Peripheral blood smear
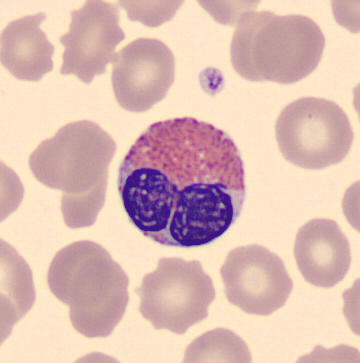
Q: Which cell type is shown here?
A: This is an eosinophil.